Bone marrow aspirate smear — 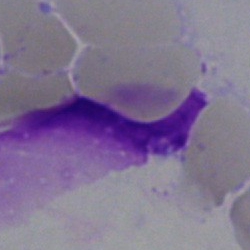

The cell is artifact.